Bone marrow aspirate smear; field centered on one cell
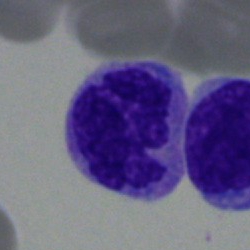The cell shown is a monocyte.